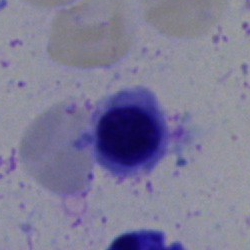
This is an erythroblast.